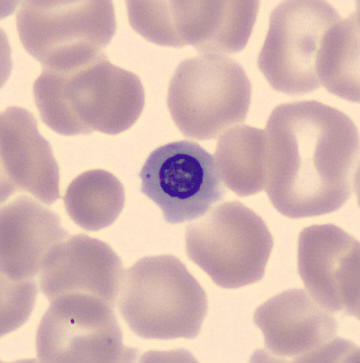

Preparation: Peripheral blood smear. Q: Which cell type is shown here?
A: It is a nucleated red blood cell.